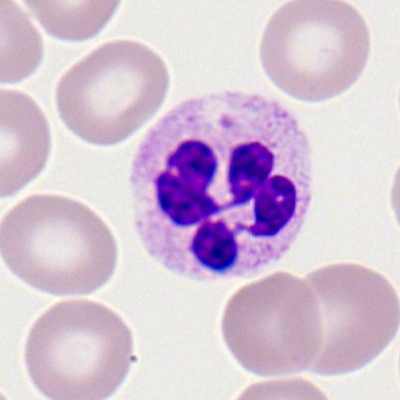

Polymorphonuclear neutrophil.